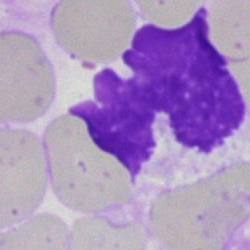 The cell type is artifact.